Pappenheim-stained. Bone marrow aspirate smear. Brightfield, 40× oil-immersion objective
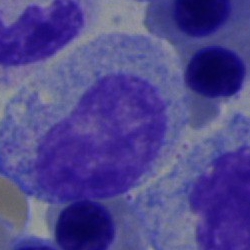
The cell shown is a myelocyte.